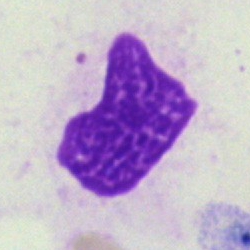

Specimen: bone marrow smear.
Morphological class: artifact.